Bone marrow aspirate smear · 40× objective, oil immersion · 250×250
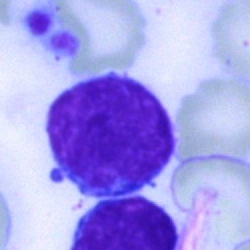

This is a lymphocyte.